250×250. Bone marrow smear:
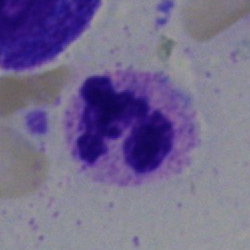

Specimen: bone marrow smear.
Cell type: polymorphonuclear neutrophil.